Bone marrow smear.
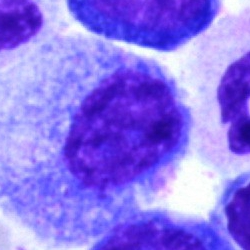 Promyelocyte.